Bone marrow aspirate smear. Image size 250×250 — 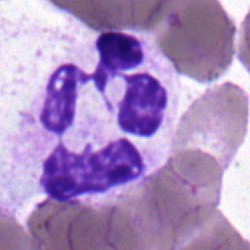
The morphological class is neutrophil (segmented).